Bone marrow smear — 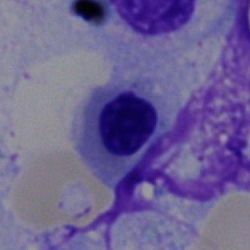
This is a nucleated red cell.